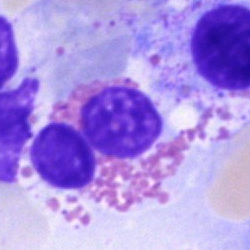Q: Identify the cell.
A: It is an eosinophil.